Bone marrow aspirate smear · 250 by 250 pixels — 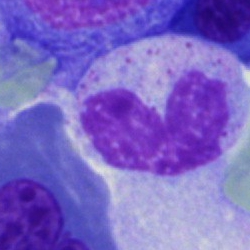
Q: What cell is this?
A: Neutrophil (band).